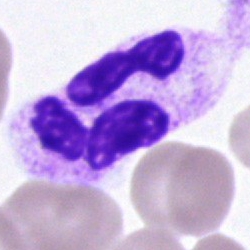 The cell shown is a segmented neutrophil.